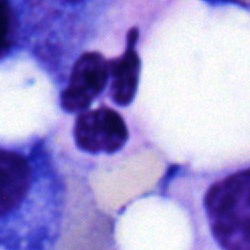The morphological class is polymorphonuclear neutrophil.